Peripheral blood smear:
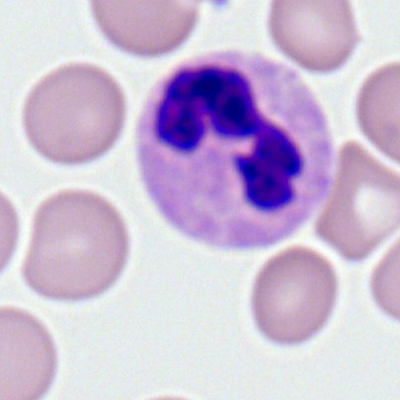Specimen: peripheral blood film.
Morphological class: polymorphonuclear neutrophil.
Lineage: myeloid.